Peripheral blood film — 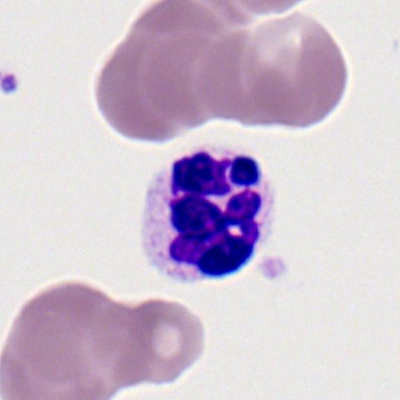
The cell shown is a polymorphonuclear neutrophil.